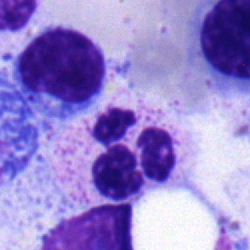Q: What is the morphological classification of this cell?
A: Polymorphonuclear neutrophil.